Image size 250×250 · bone marrow aspirate smear — 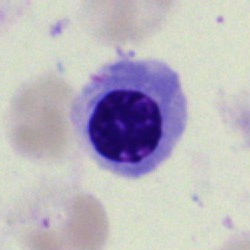

Impression → nucleated red cell.